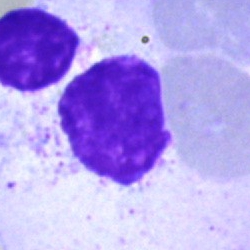Morphology → artifact.